Bone marrow aspirate smear; 40× oil immersion: 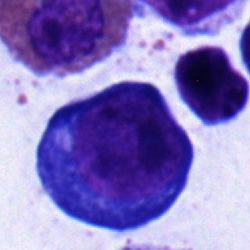

Cell at the center identified as a proerythroblast.